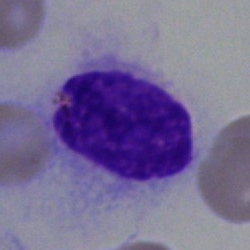 Q: What is the morphological classification of this cell?
A: A hairy cell.